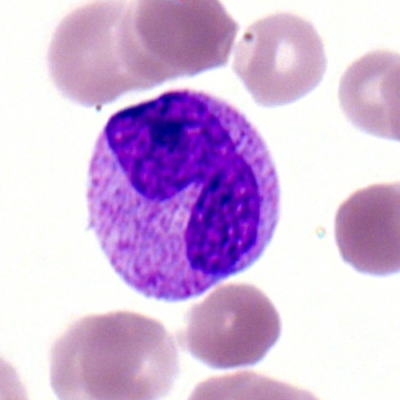

{"cell_type": "neutrophil (segmented)", "lineage": "myeloid"}